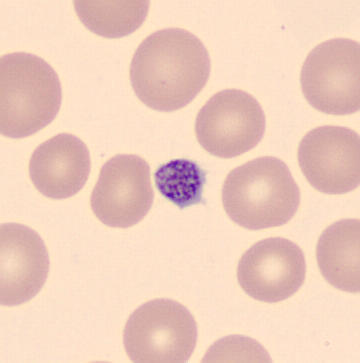 Morphological class = platelet.